Bone marrow aspirate smear: 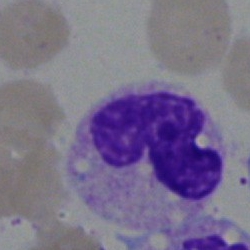

Classification — band neutrophil.